Bone marrow aspirate smear: 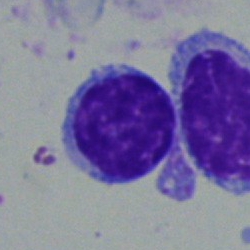Impression — lymphocyte.